May-Grünwald-Giemsa stain; bone marrow aspirate smear — 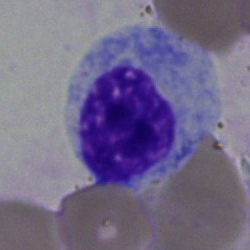 Q: What cell is this?
A: This is a myelocyte.